Brightfield microscopy, 40× oil immersion; cell of interest centered in the field; bone marrow smear
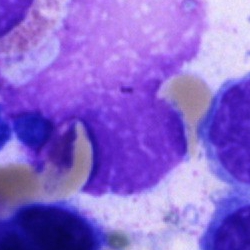
Cell type = artifact.